Bone marrow aspirate smear
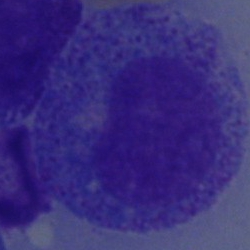

The classification is promyelocyte.